Bone marrow smear — 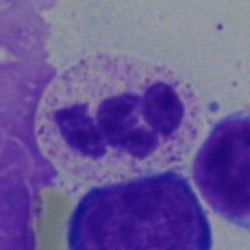 The cell shown is a polymorphonuclear neutrophil.